40× objective, oil immersion · bone marrow smear.
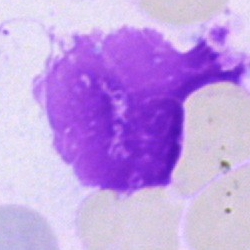
Specimen: bone marrow smear.
Morphological class: artifact.